Peripheral blood smear.
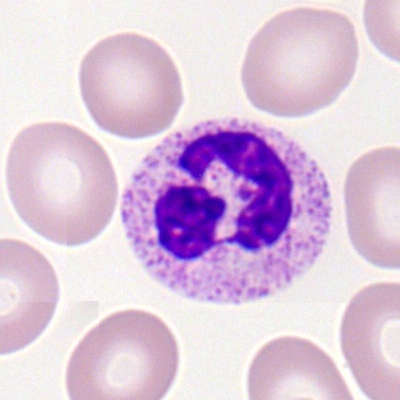Specimen: peripheral blood film.
Cell: neutrophil (segmented).